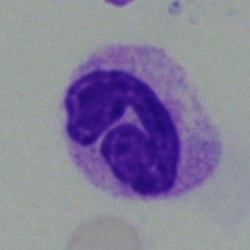 Cell type = band-form neutrophil.